Bone marrow aspirate smear · 250×250 — 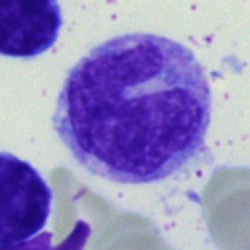 Monocyte.